250×250; bone marrow aspirate smear; brightfield, 40× oil-immersion objective:
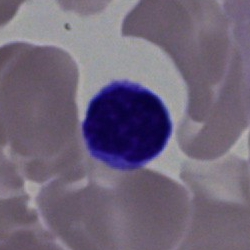
The cell is lymphocyte.